Brightfield, 40× oil-immersion objective; bone marrow smear; single-cell crop.
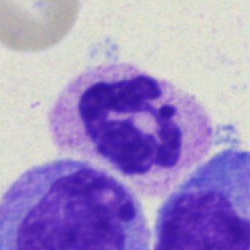 Q: What is shown here?
A: Neutrophil (segmented).